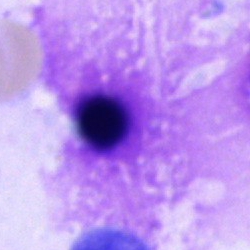

Specimen: bone marrow smear.
Classification: artifact.